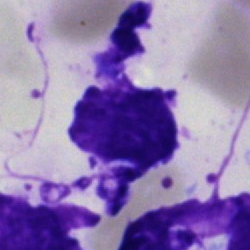 Bone marrow smear showing an artefact.